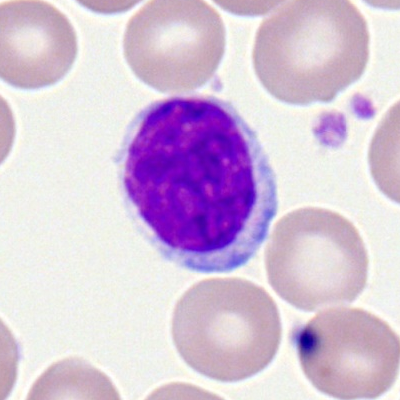
Q: What is the morphological classification of this cell?
A: It is a lymphocyte.